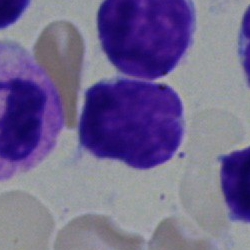 Classification: lymphocyte.